Bone marrow smear
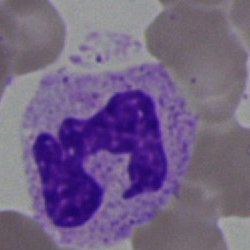

Cell type — polymorphonuclear neutrophil.